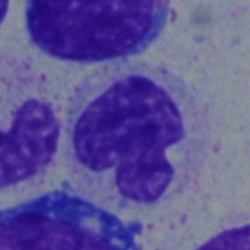 Cell type = stab cell.